Bone marrow smear.
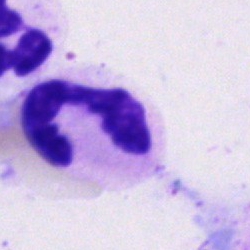
This is a segmented neutrophil.